Peripheral blood smear
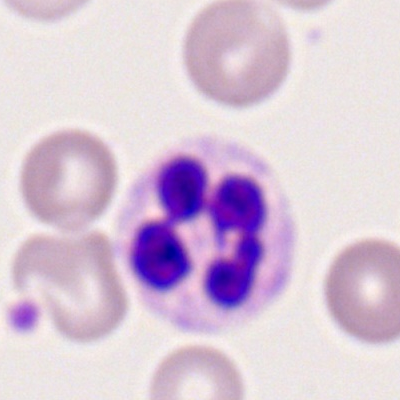

Specimen: peripheral blood smear.
Cell: neutrophil (segmented).
Lineage: myeloid.